Bone marrow smear; 250×250; field centered on one cell — 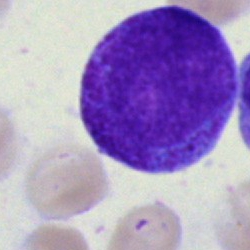

A promyelocyte.